Bone marrow aspirate smear. 40× objective, oil immersion:
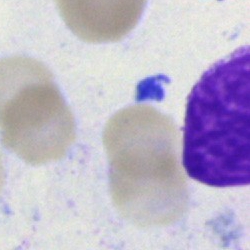 A myelocyte.